Bone marrow aspirate smear. May-Grünwald-Giemsa/Pappenheim stain: 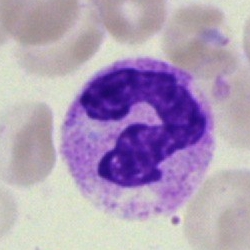 Cell = polymorphonuclear neutrophil.